250 by 250 pixels; May-Grünwald-Giemsa stain; bone marrow aspirate smear
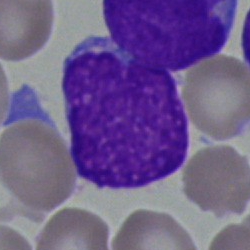

Blast.